Bone marrow smear; 250×250 px; 40× objective, oil immersion.
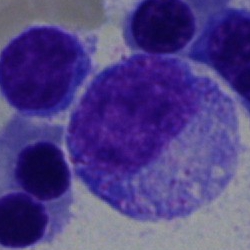 Specimen: bone marrow smear.
Cell: promyelocyte.